Field centered on one cell; bone marrow smear; 250×250 px: 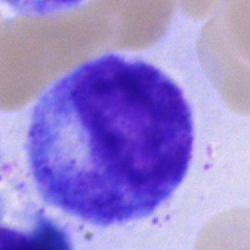

This is a progranulocyte.